Bone marrow smear; single-cell crop; May-Grünwald-Giemsa stain:
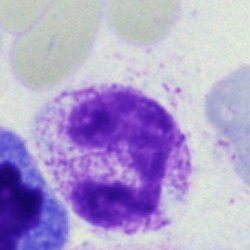
Impression → polymorphonuclear neutrophil.